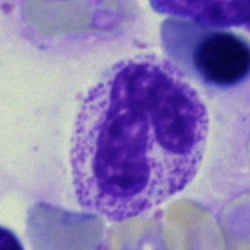Morphology consistent with a band neutrophil.